Bone marrow smear
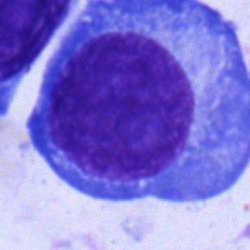 Cell = plasma cell.